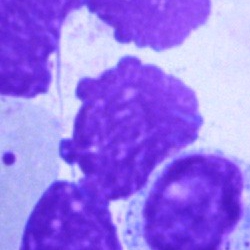Specimen: bone marrow aspirate smear.
Morphological class: artefact.